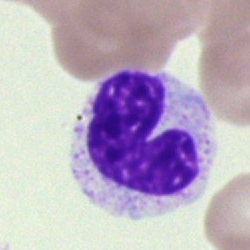Cell type = band neutrophil.